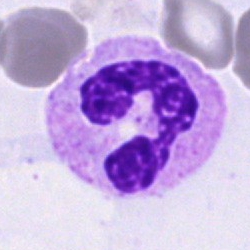
Bone marrow smear showing a neutrophil (segmented).